Cropped around one cell. Brightfield microscopy, 40× oil immersion. Bone marrow aspirate smear — 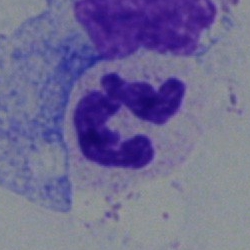Morphology → neutrophil (segmented).